Bone marrow aspirate smear: 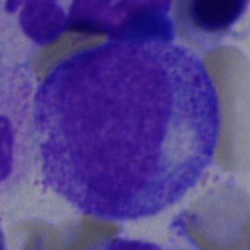Cell = progranulocyte.